Image size 250×250. Bone marrow smear
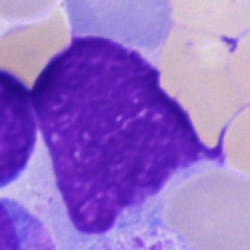An artefact.